Bone marrow smear: 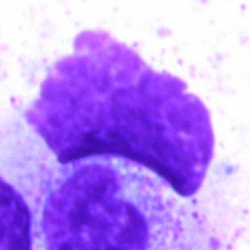 Cell type = artifact.